Bone marrow smear.
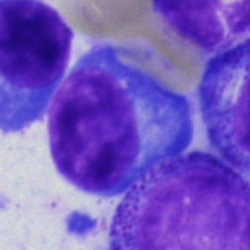Plasmacyte.